Imaged on a CellaVision DM96 analyser; peripheral blood smear
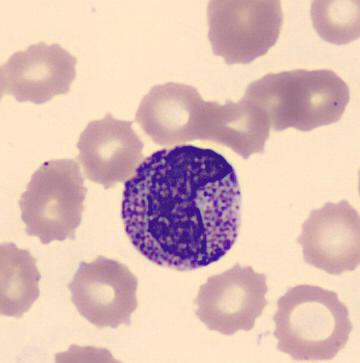Q: Identify the cell.
A: It is a metamyelocyte.